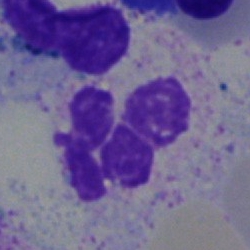The classification is segmented neutrophil.